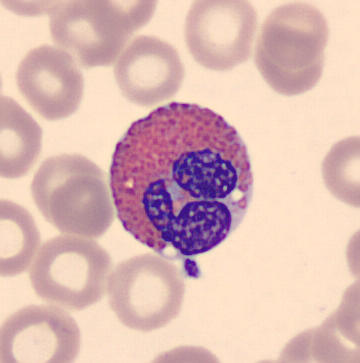
Q: Identify the cell.
A: Eosinophil. Peripheral blood smear.